Bone marrow aspirate smear — 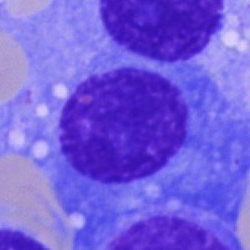Q: What is the morphological classification of this cell?
A: A plasmacyte.